Bone marrow aspirate smear; brightfield microscopy, 40× oil immersion; Pappenheim-stained.
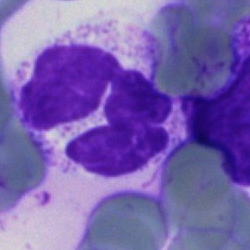Neutrophil (segmented).